Bone marrow aspirate smear · May-Grünwald-Giemsa/Pappenheim stain — 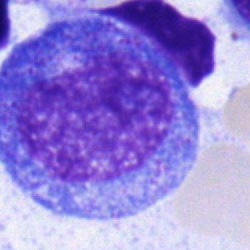
Cell at the center identified as a promyelocyte.